Peripheral blood film.
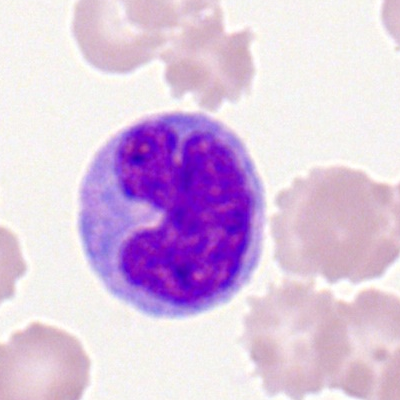 Cell type: monocyte.